Bone marrow aspirate smear:
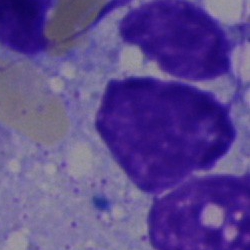Specimen: bone marrow smear.
Morphological class: artefact.